250 by 250 pixels. Bone marrow smear. Pappenheim-stained.
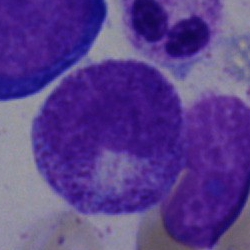Showing a metamyelocyte.